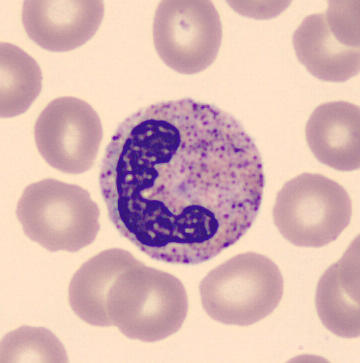 Specimen: peripheral blood film.
Cell: band-form neutrophil.
Lineage: myeloid.